Bone marrow aspirate smear.
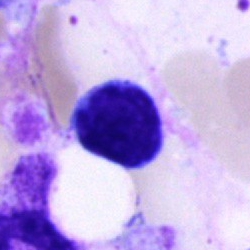 {"cell_type": "lymphocyte", "lineage": "lymphoid"}